Field centered on one cell · bone marrow smear:
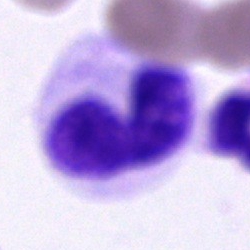

Morphology → band neutrophil.